40× objective, oil immersion; bone marrow aspirate smear
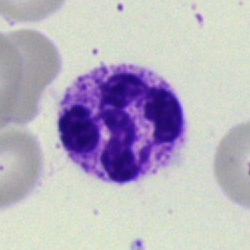

The cell shown is a polymorphonuclear neutrophil.